Bone marrow aspirate smear — 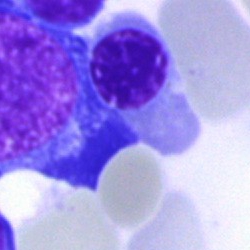 Morphology consistent with a normoblast.